Bone marrow smear: 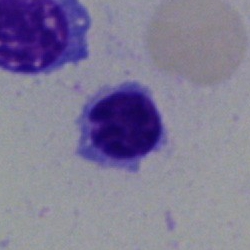{"cell_type": "erythroblast", "lineage": "erythroid"}